Cell of interest centered in the field; Pappenheim-stained; bone marrow smear:
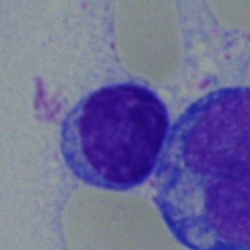

Showing a lymphocyte.